Bone marrow smear:
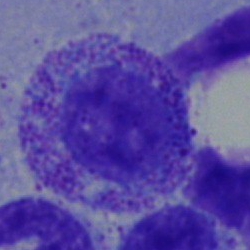 The cell shown is a myelocyte.